Field centered on one cell. 250×250. Bone marrow smear: 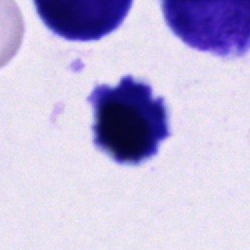Cell: unidentifiable cell.